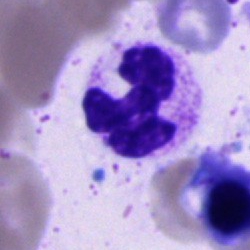

Morphology — polymorphonuclear neutrophil.